Bone marrow smear.
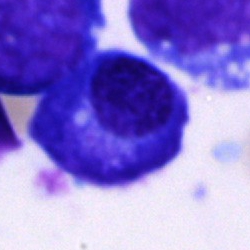 Impression — plasmacyte.